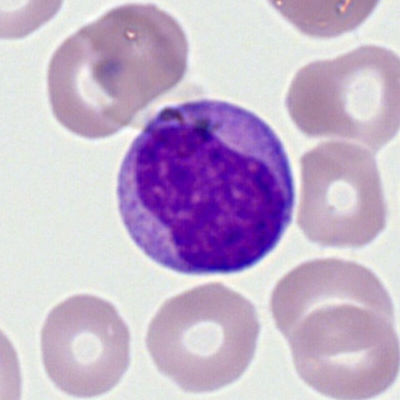
{"cell_type": "myeloblast", "lineage": "myeloid"}